Bone marrow aspirate smear — 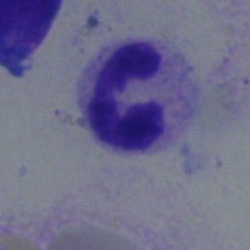Cell type: segmented neutrophil.